Single-cell crop · bone marrow aspirate smear:
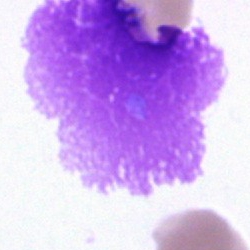This is an artifact.